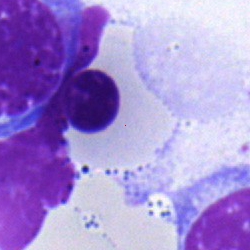
The cell type is erythroblast.